MGG-stained. Bone marrow smear:
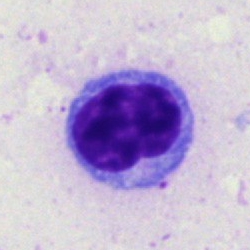
The cell shown is a lymphocyte.